Bone marrow smear — 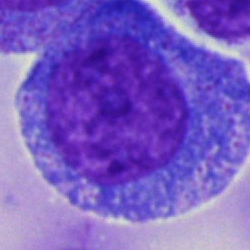 A progranulocyte.